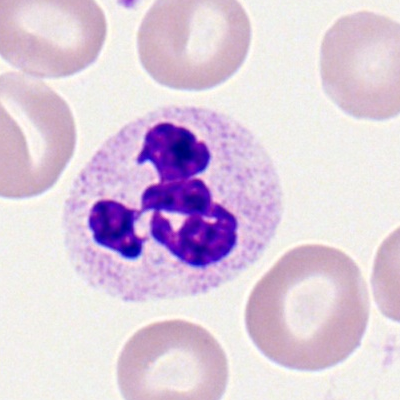

Q: Identify the cell.
A: Polymorphonuclear neutrophil.